Bone marrow aspirate smear · MGG-stained · cell of interest centered in the field:
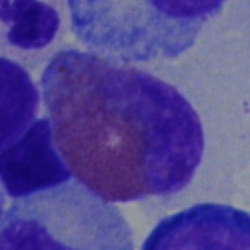
This is an eosinophil.